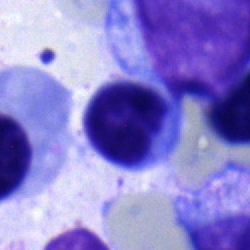 Cell — lymphocyte.